Cell of interest centered in the field · bone marrow aspirate smear:
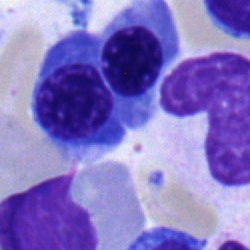 Impression — normoblast.